Bone marrow smear
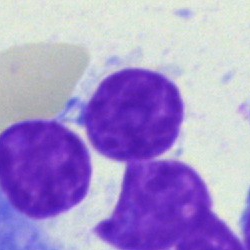This is an artefact.